Field centered on one cell · 40× objective, oil immersion · bone marrow aspirate smear:
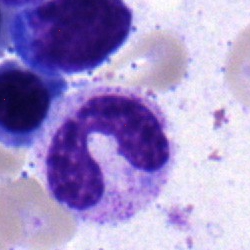Q: What is the morphological classification of this cell?
A: This is a neutrophil (band).